May-Grünwald-Giemsa stain. Bone marrow aspirate smear: 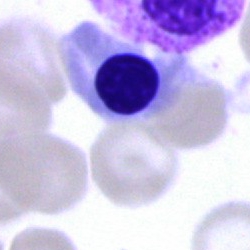 Morphology consistent with a nucleated red cell.